Bone marrow smear
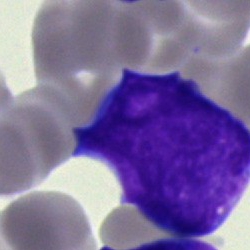Q: What cell is this?
A: Blast.